Cropped around one cell. Bone marrow smear. Brightfield microscopy, 40× oil immersion — 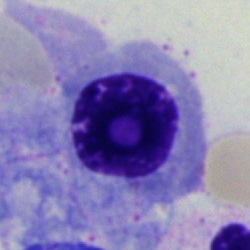Nucleated red blood cell.